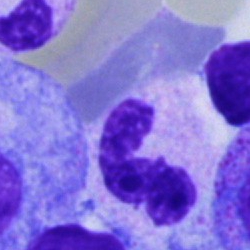
Specimen: bone marrow smear.
Cell: polymorphonuclear neutrophil.
Lineage: myeloid.